Bone marrow aspirate smear.
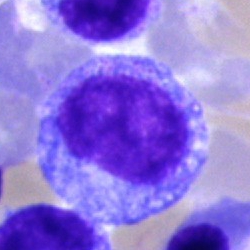 The cell shown is a progranulocyte.